Bone marrow aspirate smear — 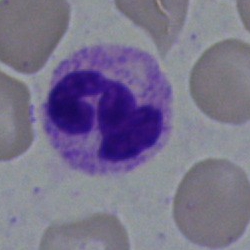
Cell type — segmented neutrophil.